Bone marrow aspirate smear; May-Grünwald-Giemsa stain:
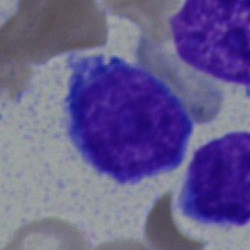 {"cell_type": "lymphocyte", "lineage": "lymphoid"}